250 by 250 pixels · bone marrow smear · cropped around one cell: 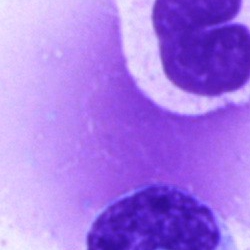
Morphology → artefact.